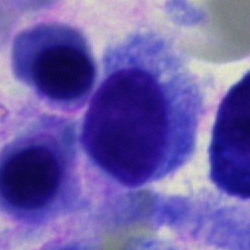The cell is hairy cell.